Cell of interest centered in the field. MGG-stained. Bone marrow aspirate smear:
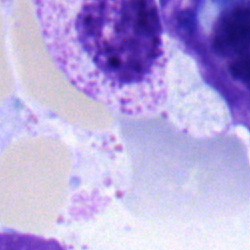
A basophil.